250×250 · bone marrow aspirate smear
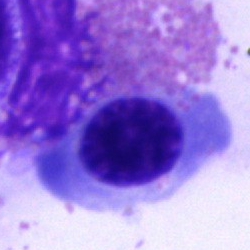 Q: What cell is this?
A: Nucleated red cell.